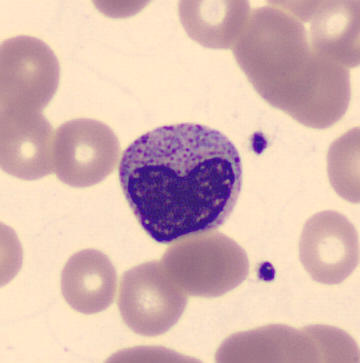
Specimen: peripheral blood film.
Morphological class: metamyelocyte.
Lineage: myeloid.
CellaVision DM96; single-cell crop.